Bone marrow smear — 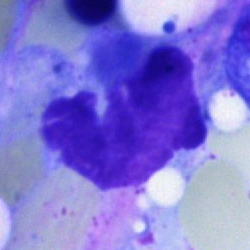Specimen: bone marrow aspirate smear.
Cell type: artifact.